Bone marrow smear. Pappenheim-stained:
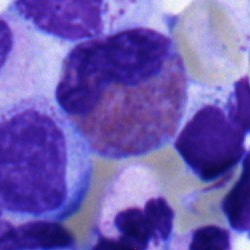Morphological class — eosinophilic granulocyte.